Bone marrow smear; May-Grünwald-Giemsa stain:
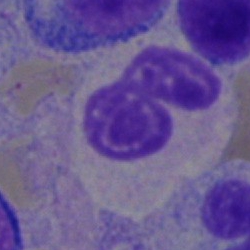Q: What type of cell is this?
A: This is a band neutrophil.